Cropped around one cell; peripheral blood film — 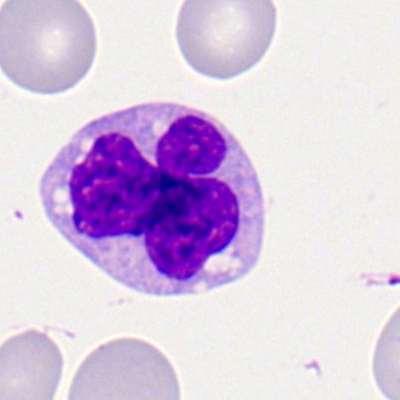 Specimen: peripheral blood film.
Cell type: monocyte.
Lineage: myeloid.